Bone marrow aspirate smear
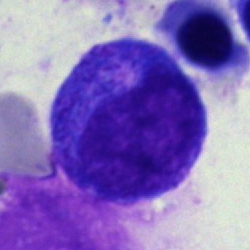

Cell: progranulocyte.